Bone marrow aspirate smear: 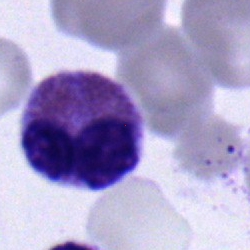

Q: Which cell type is shown here?
A: An eosinophilic granulocyte.